250×250; bone marrow aspirate smear; 40× objective, oil immersion.
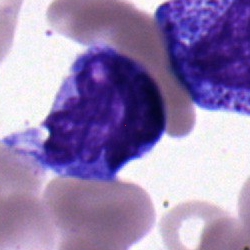

Impression → monocyte.